Pappenheim-stained; bone marrow smear
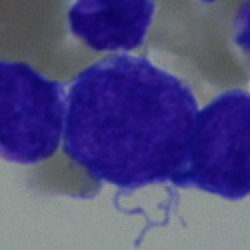

Specimen: bone marrow aspirate smear.
Classification: blast.